Bone marrow aspirate smear: 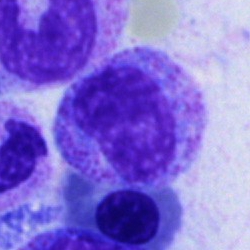This is a metamyelocyte.